Brightfield, 40× oil-immersion objective; bone marrow aspirate smear; image size 250×250:
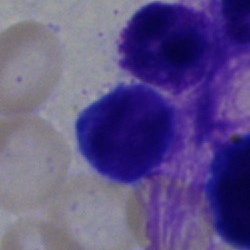
Showing an artifact.